250×250 px; bone marrow aspirate smear — 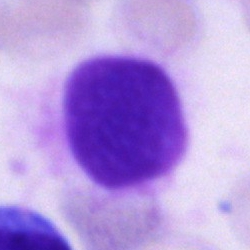

Cell type: artefact.